Field centered on one cell. Peripheral blood smear
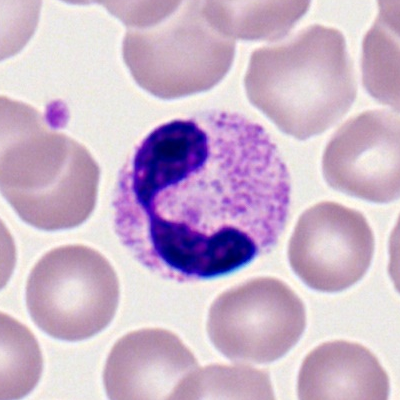

The cell shown is a neutrophil (segmented).